Bone marrow aspirate smear.
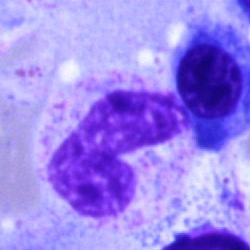
Q: What is shown here?
A: Band neutrophil.